Single-cell crop. Bone marrow smear. 40× objective, oil immersion.
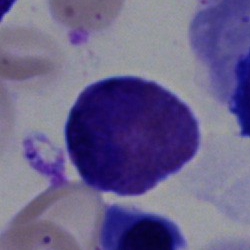

Eosinophil.